Peripheral blood smear · 400×400.
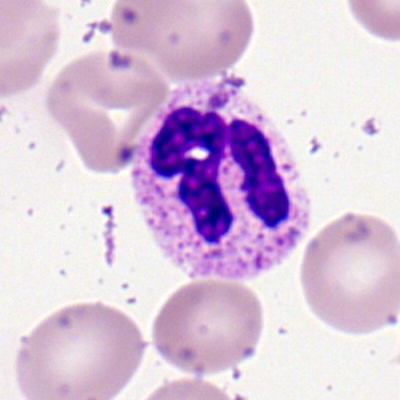

Morphology consistent with a neutrophil (segmented).